Bone marrow smear · 40× oil immersion · 250 by 250 pixels
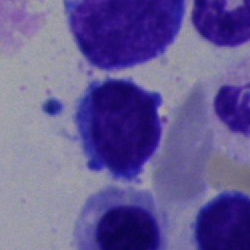
Classification — lymphocyte.